Bone marrow smear — 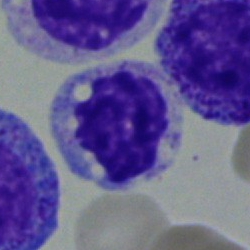 The morphological class is monocyte.